Bone marrow aspirate smear — 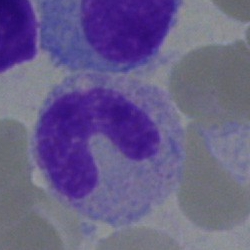

Q: What is shown here?
A: It is a band-form neutrophil.